Bone marrow smear.
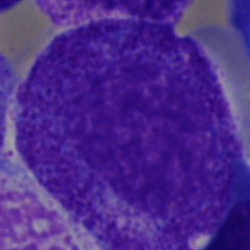

Q: Identify the cell.
A: It is a promyelocyte.